Bone marrow smear. Cell of interest centered in the field
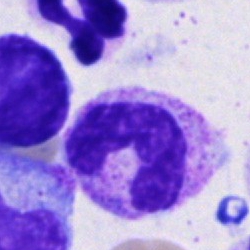

Morphology → band-form neutrophil.